Bone marrow aspirate smear.
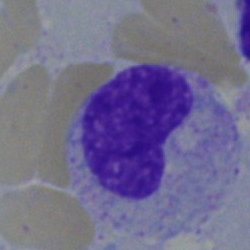 Q: Which cell type is shown here?
A: Metamyelocyte.